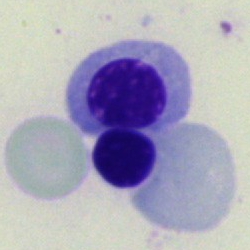

A normoblast.